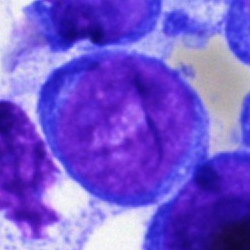
Q: What is shown here?
A: It is a blast cell.